250×250 px; bone marrow smear: 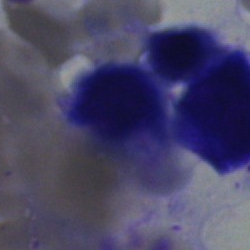

Morphology — erythroblast.